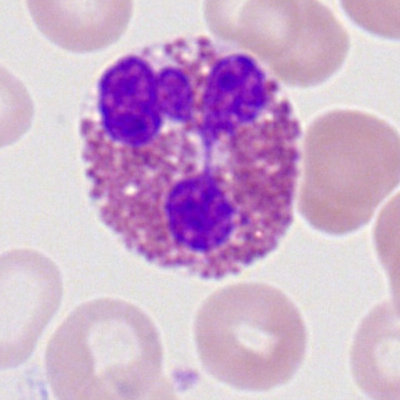
Eosinophilic granulocyte.